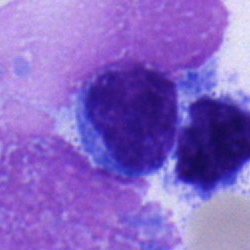
Cell type: lymphocyte.